Peripheral blood smear:
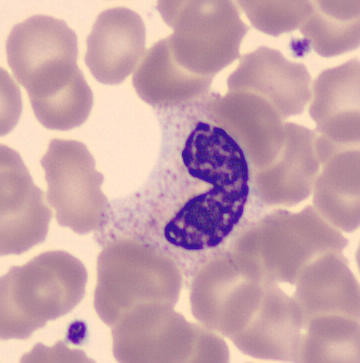

Identified as a neutrophil (band).